Peripheral blood film. Romanowsky-type stain.
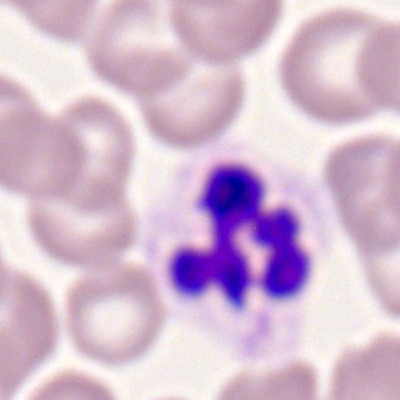

Neutrophil (segmented).